400×400 px; peripheral blood smear:
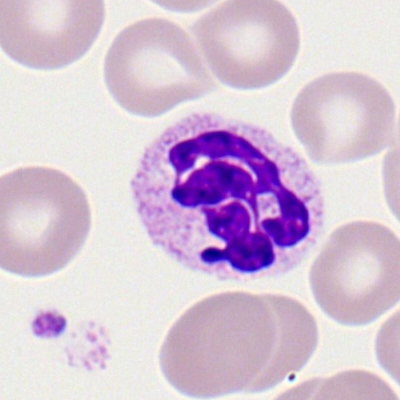 This is a neutrophil (segmented).